Brightfield microscopy, 40× oil immersion. Bone marrow aspirate smear:
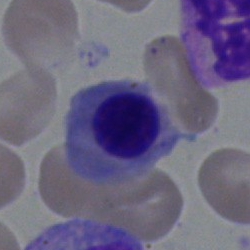 The cell is nucleated red cell.